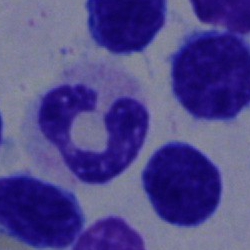

Specimen: bone marrow aspirate smear.
Morphological class: polymorphonuclear neutrophil.
Lineage: myeloid.